Cropped around one cell. Bone marrow smear — 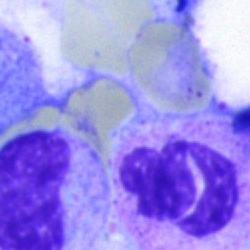

Q: What is the morphological classification of this cell?
A: It is a polymorphonuclear neutrophil.